Bone marrow aspirate smear.
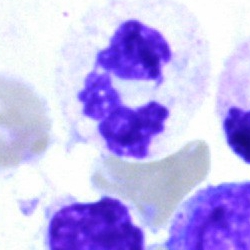

Morphology consistent with a polymorphonuclear neutrophil.